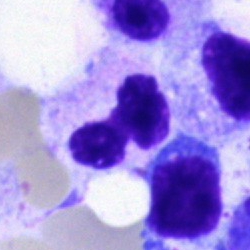
Morphology — neutrophil (segmented).